Peripheral blood smear.
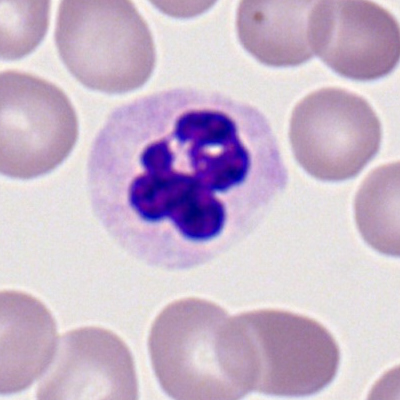 {"cell_type": "neutrophil (segmented)", "lineage": "myeloid"}